Bone marrow aspirate smear. MGG-stained — 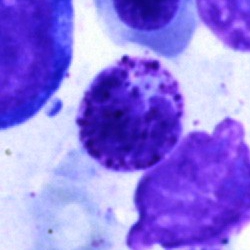

Cell at the center identified as a basophil.